Bone marrow aspirate smear: 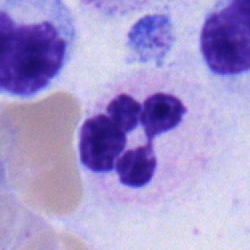

Q: What is the morphological classification of this cell?
A: It is a neutrophil (segmented).